Bone marrow aspirate smear.
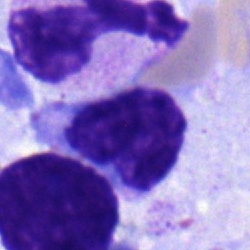

Showing a monocyte.